Brightfield microscopy, 40× oil immersion; single-cell crop; bone marrow aspirate smear.
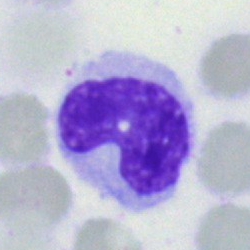

Cell — band neutrophil.